250×250; bone marrow aspirate smear: 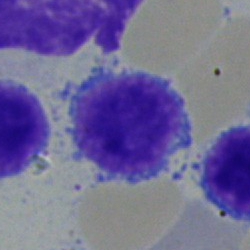

{"cell_type": "lymphocyte", "lineage": "lymphoid"}